Peripheral blood smear. Romanowsky-stained — 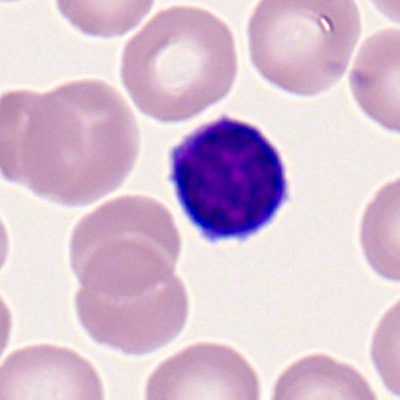
Specimen: peripheral blood film.
Classification: lymphocyte.
Lineage: lymphoid.